Bone marrow aspirate smear
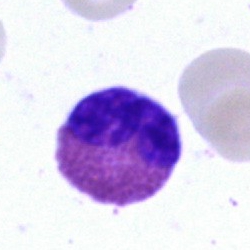

Specimen: bone marrow smear.
Morphological class: eosinophil.
Lineage: myeloid.